Bone marrow smear. Field centered on one cell. 250×250 — 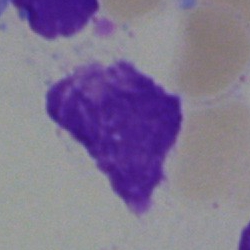 The morphological class is artefact.